Bone marrow aspirate smear. 250×250 px. May-Grünwald-Giemsa stain: 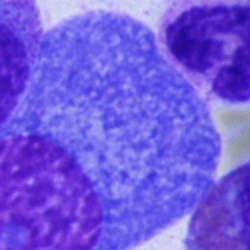

Specimen: bone marrow smear.
Cell: plasmacyte.
Lineage: lymphoid.